Peripheral blood smear:
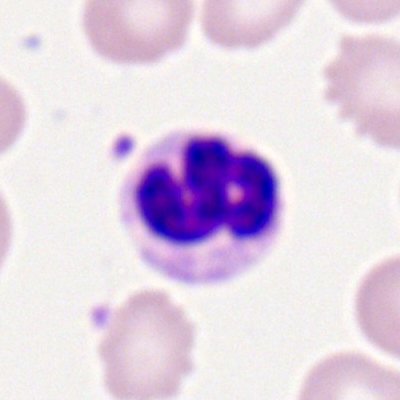The cell shown is a segmented neutrophil.